Bone marrow aspirate smear — 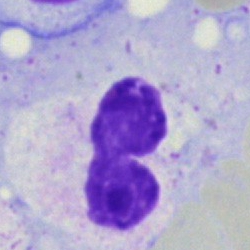

The cell shown is a polymorphonuclear neutrophil.